Bone marrow aspirate smear: 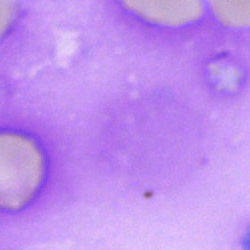

Morphology — artifact.